Bone marrow aspirate smear.
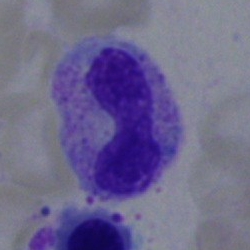 Q: What type of cell is this?
A: A band neutrophil.